Bone marrow aspirate smear — 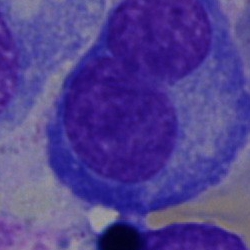 Impression → plasma cell.